Bone marrow smear: 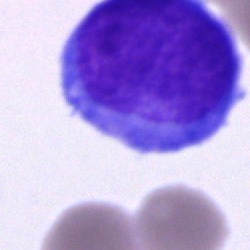 Cell type — blast cell.